400 by 400 pixels. Peripheral blood smear — 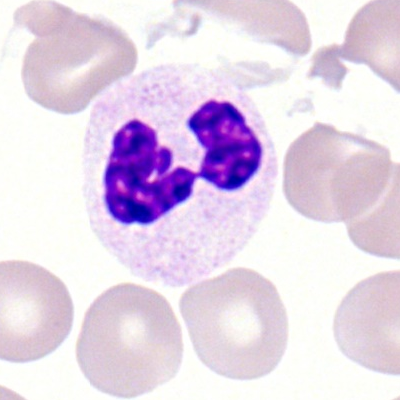 Specimen: peripheral blood film.
Cell: polymorphonuclear neutrophil.